Bone marrow smear · MGG-stained · 40× objective, oil immersion:
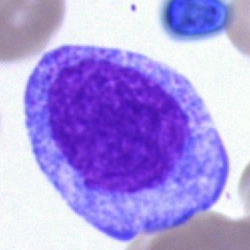

Morphology consistent with a promyelocyte.